40× oil immersion. Bone marrow aspirate smear:
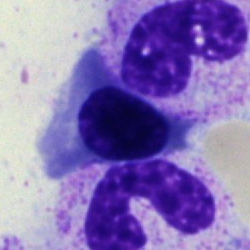Specimen: bone marrow aspirate smear.
Morphological class: normoblast.